Cropped around one cell. Bone marrow aspirate smear. Image size 250×250
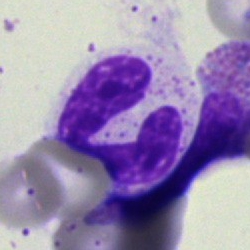

Morphology consistent with a segmented neutrophil.